Bone marrow aspirate smear: 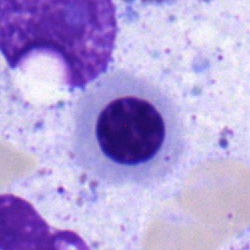
Morphology → nucleated red blood cell.